Bone marrow aspirate smear:
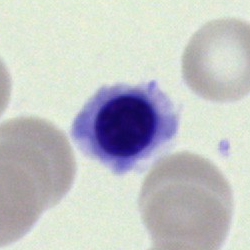

Q: What is the morphological classification of this cell?
A: Erythroblast.